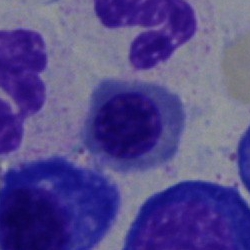

Single-cell crop from a bone marrow smear: normoblast.